Bone marrow smear:
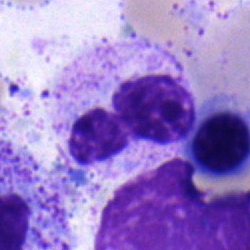Morphology consistent with a band neutrophil.